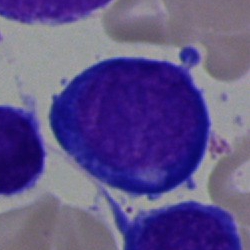A proerythroblast.